Peripheral blood smear — 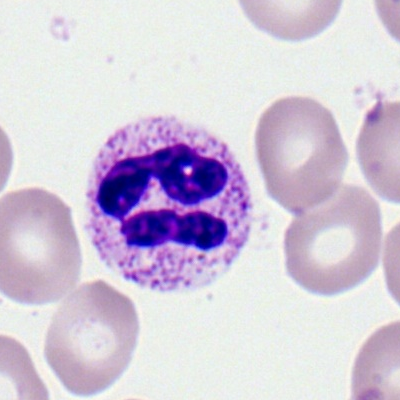This is a polymorphonuclear neutrophil.